Bone marrow aspirate smear; 250×250.
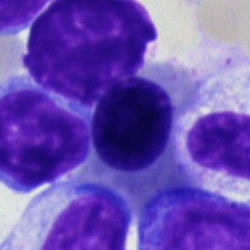Morphology — nucleated red blood cell.